Bone marrow smear — 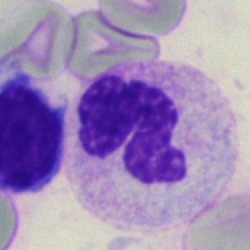
Morphology → polymorphonuclear neutrophil.